Bone marrow aspirate smear · 250 by 250 pixels: 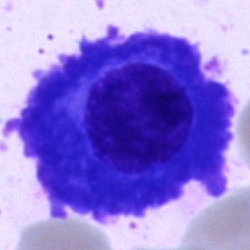Classification: plasma cell.